Bone marrow smear. May-Grünwald-Giemsa/Pappenheim stain: 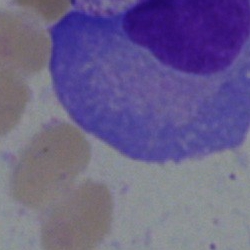
Plasma cell.